Bone marrow smear — 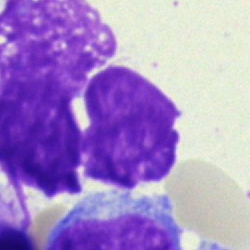 Artifact.